Bone marrow aspirate smear · cropped around one cell:
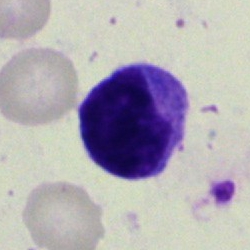
The cell shown is a lymphocyte.